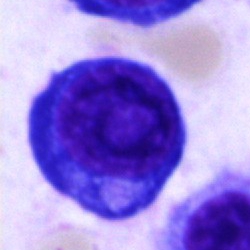 Q: What type of cell is this?
A: This is a pronormoblast.